Peripheral blood smear · 100× oil immersion, 14.14 px/µm:
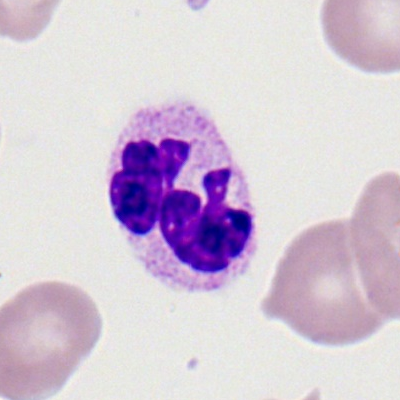Cell type = neutrophil (segmented).